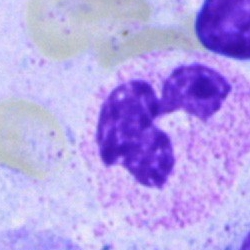
Specimen: bone marrow aspirate smear.
Cell: polymorphonuclear neutrophil.
Lineage: myeloid.